Bone marrow aspirate smear · 40× oil immersion — 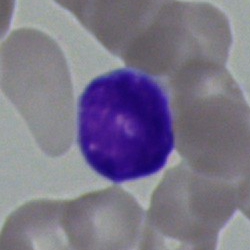Classification — lymphocyte.